Bone marrow smear · 40× oil immersion:
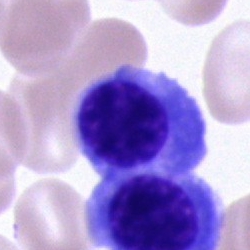

Showing a nucleated red blood cell.